40× objective, oil immersion; bone marrow aspirate smear.
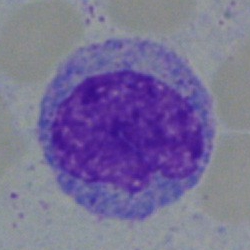Q: What is shown here?
A: This is a monocyte.